Bone marrow smear — 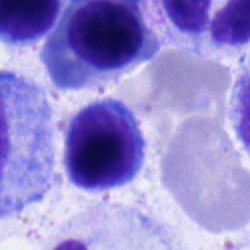
Cell = lymphocyte.